Bone marrow smear; May-Grünwald-Giemsa/Pappenheim stain: 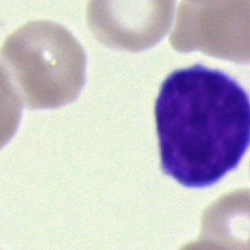

A lymphocyte.